Peripheral blood smear · 400×400 — 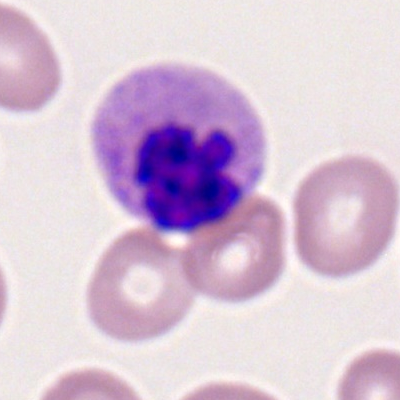 {"cell_type": "polymorphonuclear neutrophil", "lineage": "myeloid"}